Bone marrow aspirate smear
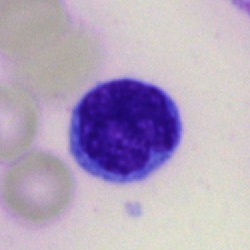

Q: What type of cell is this?
A: Lymphocyte.